Image size 250×250 · cell of interest centered in the field · bone marrow smear.
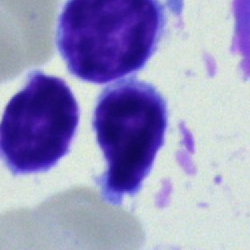Q: Identify the cell.
A: This is a lymphocyte.